May-Grünwald-Giemsa/Pappenheim stain. Image size 250×250. Bone marrow aspirate smear.
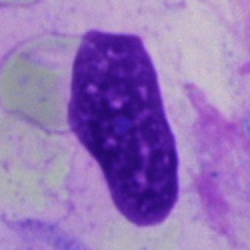
Cell = artifact.